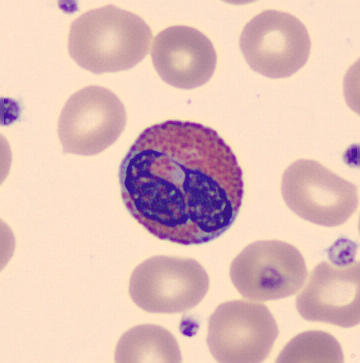
An eosinophil.
Peripheral blood smear.